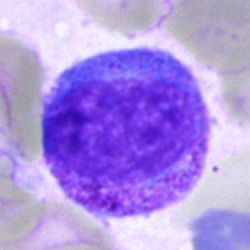

Morphological class: myelocyte.